Bone marrow aspirate smear
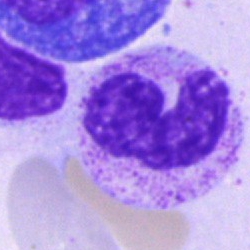
Cell at the center identified as a polymorphonuclear neutrophil.